Bone marrow aspirate smear · image size 250×250
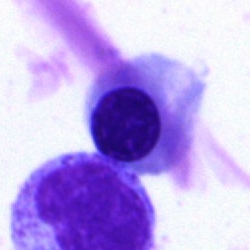Q: What is the morphological classification of this cell?
A: This is a nucleated red blood cell.